Bone marrow smear.
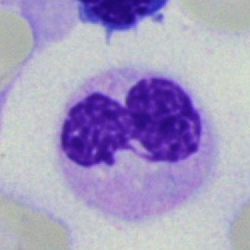
Classification — neutrophil (segmented).